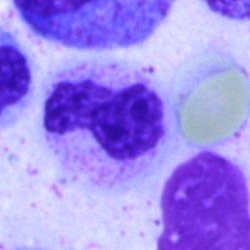Q: What is shown here?
A: It is a polymorphonuclear neutrophil.